Field centered on one cell. Bone marrow aspirate smear
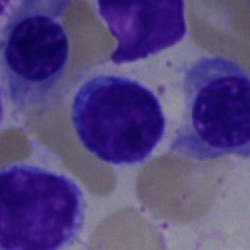
Specimen: bone marrow smear.
Classification: lymphocyte.